Bone marrow smear:
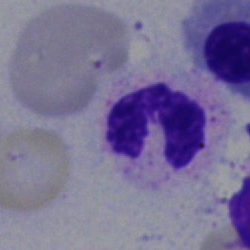Q: What cell is this?
A: A neutrophil (segmented).